May-Grünwald-Giemsa stain. Bone marrow smear. 250×250: 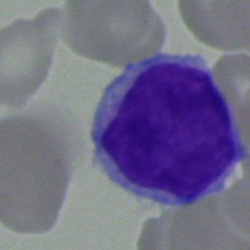

Morphological class = lymphocyte.